Bone marrow aspirate smear: 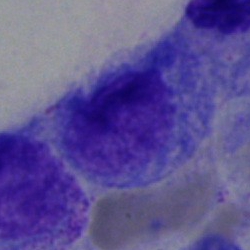

Showing a promyelocyte.